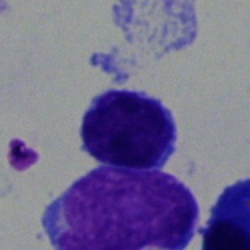
Morphology — lymphocyte.